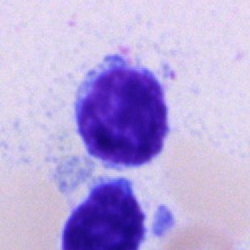

Impression — lymphocyte.